Bone marrow aspirate smear.
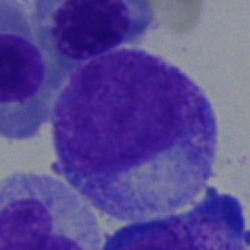The cell shown is a myelocyte.